Bone marrow aspirate smear — 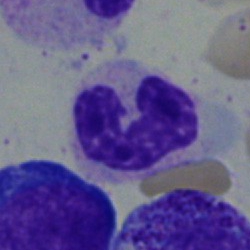

Impression → band neutrophil.